Peripheral blood film — 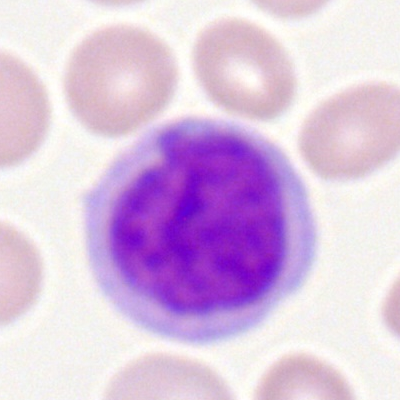
{"cell_type": "monocyte"}